May-Grünwald-Giemsa stain. Bone marrow aspirate smear. Brightfield microscopy, 40× oil immersion
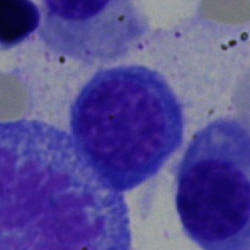
Q: What type of cell is this?
A: Nucleated red blood cell.